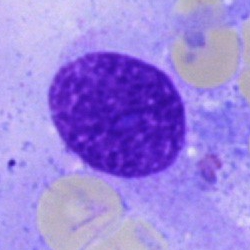

The cell type is artefact.